May-Grünwald-Giemsa stain. Bone marrow aspirate smear:
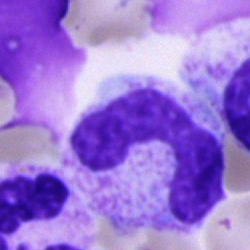
Specimen: bone marrow smear.
Cell: stab cell.
Lineage: myeloid.